Bone marrow smear · May-Grünwald-Giemsa stain · single-cell crop: 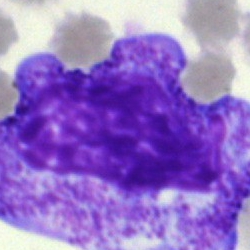
Q: What type of cell is this?
A: Metamyelocyte.